Bone marrow smear; image size 250×250; 40× objective, oil immersion: 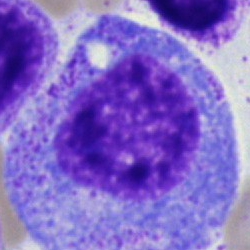

Q: What is shown here?
A: It is a promyelocyte.